Cell of interest centered in the field. Romanowsky stain. Peripheral blood smear.
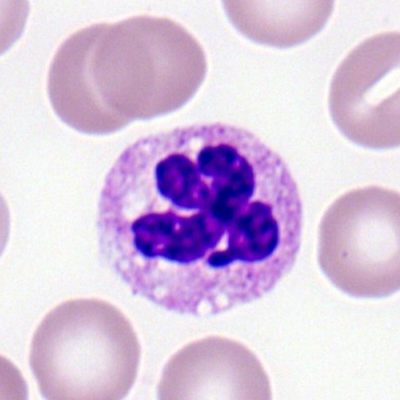

Showing a segmented neutrophil.